Brightfield, 40× oil-immersion objective · bone marrow aspirate smear — 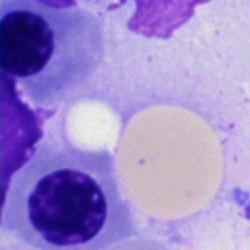
Showing a nucleated red cell.